Peripheral blood smear · May Grünwald-Giemsa stain:
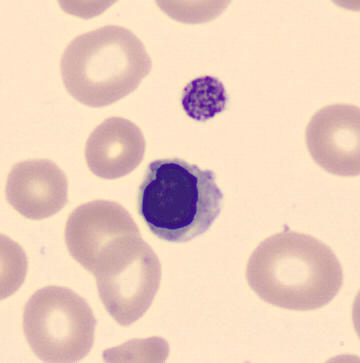A normoblast.